Peripheral blood smear; field centered on one cell — 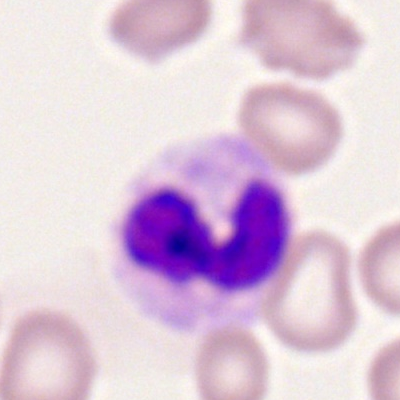 A neutrophil (segmented).